Peripheral blood film. Cell of interest centered in the field: 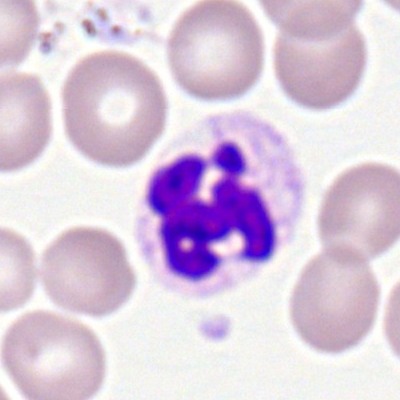
Impression — polymorphonuclear neutrophil.